40× objective, oil immersion · single-cell crop · bone marrow aspirate smear: 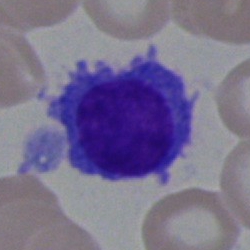
Impression — plasma cell.